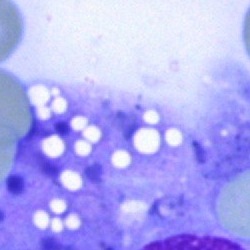 The classification is artefact.